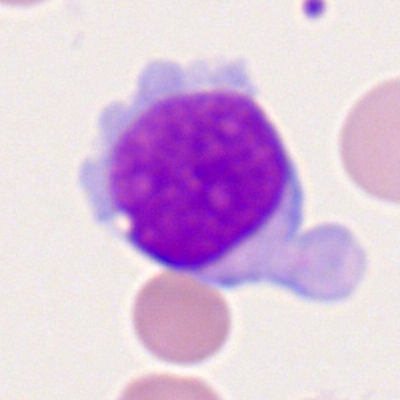
Morphology → myeloid blast.